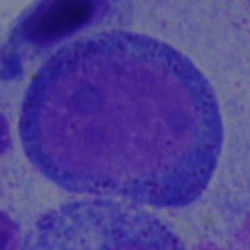
Cell: proerythroblast.